Bone marrow smear; Pappenheim-stained
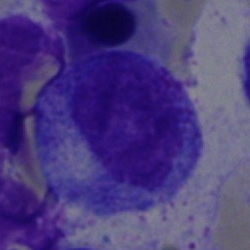
Cell at the center identified as a promyelocyte.